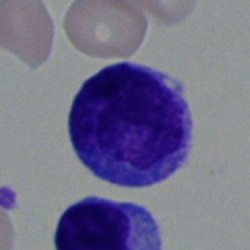

Q: Which cell type is shown here?
A: It is a blast cell.